Bone marrow aspirate smear · 250×250 px: 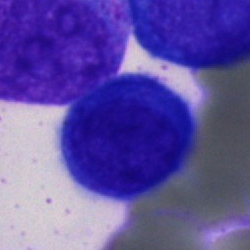Cell type = monocyte.